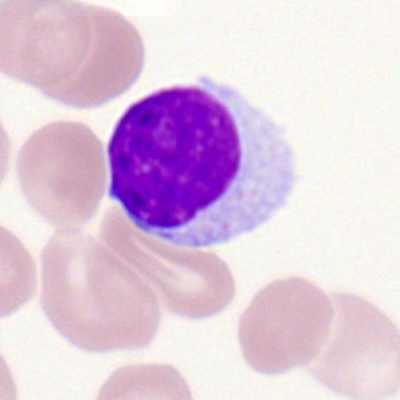

Single-cell crop from a peripheral blood smear: lymphocyte.